250×250 px · bone marrow aspirate smear
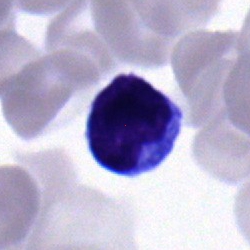Cell at the center identified as a lymphocyte.